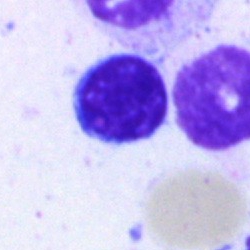 A lymphocyte.